Bone marrow aspirate smear
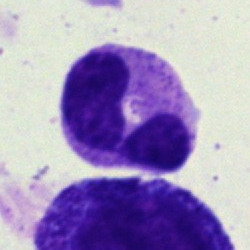
This is a neutrophil (segmented).